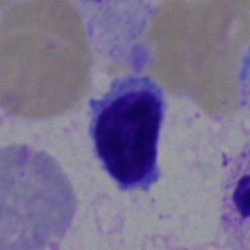Classification: lymphocyte.